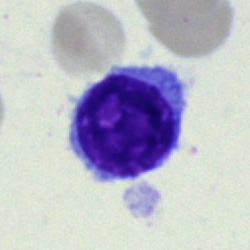
Cell = lymphocyte.